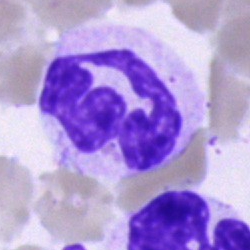

Q: Which cell type is shown here?
A: It is a polymorphonuclear neutrophil.